Single-cell crop. Pappenheim-stained. Bone marrow aspirate smear — 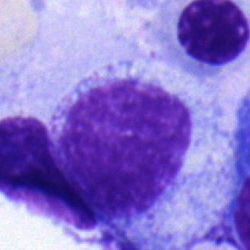Cell = myelocyte.